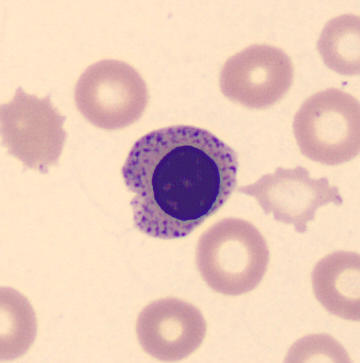 Image: 360×363 · peripheral blood smear · automated cell imaging (CellaVision DM96).
Morphology consistent with a nucleated red cell.